Bone marrow aspirate smear; 40× oil immersion:
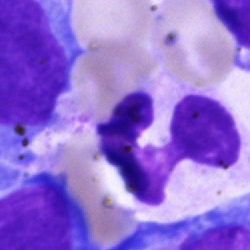

Morphology — segmented neutrophil.